Bone marrow smear: 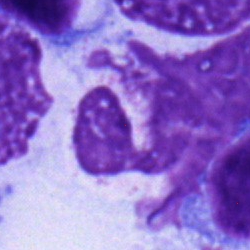 Morphology → neutrophil (segmented).